Bone marrow aspirate smear.
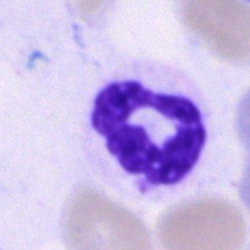

Morphological class = neutrophil (segmented).